Bone marrow smear: 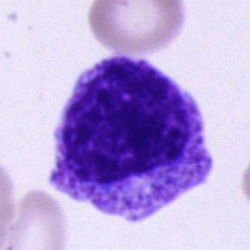
Q: What type of cell is this?
A: A promyelocyte.